40× objective, oil immersion · bone marrow smear · image size 250×250
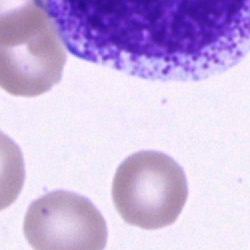Cell type: unidentifiable cell.